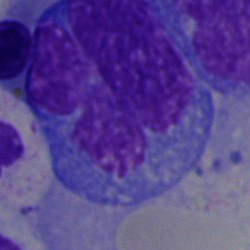 Q: What is the morphological classification of this cell?
A: This is a monocyte.